Bone marrow smear
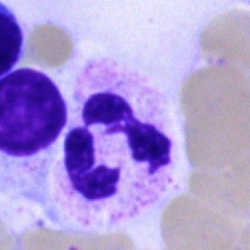
Cell type: neutrophil (segmented).